Bone marrow smear — 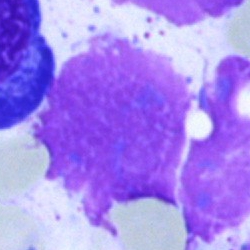The cell shown is an artefact.